Pappenheim-stained. Brightfield microscopy, 40× oil immersion. Bone marrow aspirate smear: 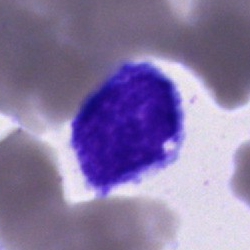
The classification is lymphocyte.